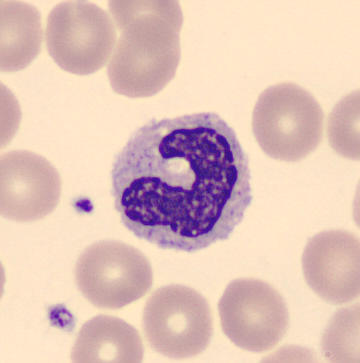Peripheral blood film.

{"cell_type": "band-form neutrophil"}